250 by 250 pixels. Bone marrow aspirate smear — 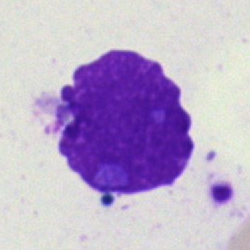 Showing an artefact.